Bone marrow aspirate smear; field centered on one cell.
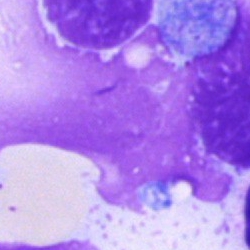
The cell shown is an artifact.